Bone marrow aspirate smear — 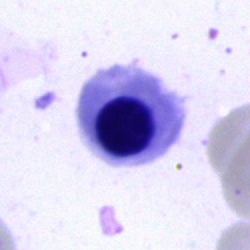Morphology → normoblast.